250×250 px. Bone marrow aspirate smear — 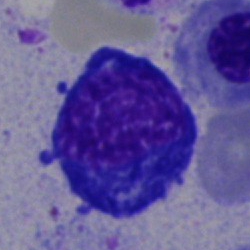

Specimen: bone marrow smear.
Classification: normoblast.
Lineage: erythroid.